Bone marrow aspirate smear
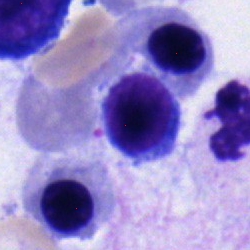 A lymphocyte.